Peripheral blood film
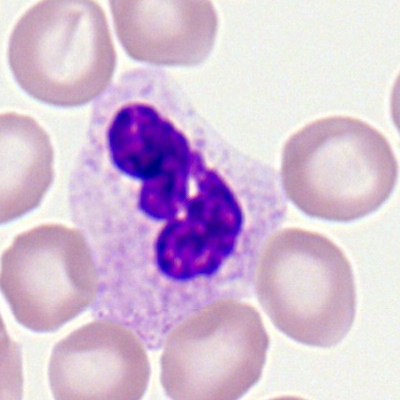Specimen: peripheral blood smear.
Cell: neutrophil (segmented).
Lineage: myeloid.